Peripheral blood film — 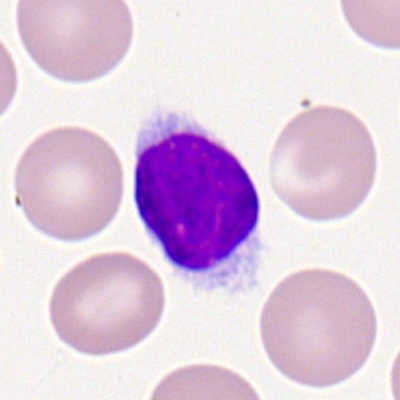Morphology → lymphocyte.